Bone marrow aspirate smear:
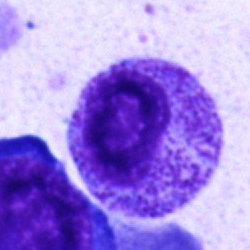
Impression → promyelocyte.